Bone marrow aspirate smear · May-Grünwald-Giemsa stain: 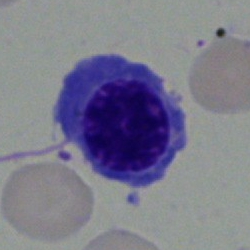 {"cell_type": "normoblast", "lineage": "erythroid"}